Bone marrow aspirate smear
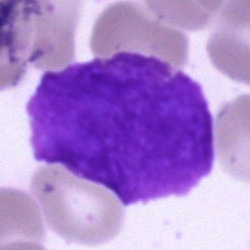Cell: artefact.